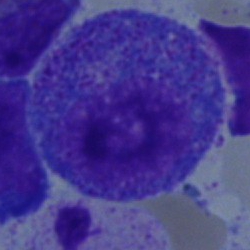

This is a progranulocyte.